May-Grünwald-Giemsa stain. Bone marrow smear. Cropped around one cell — 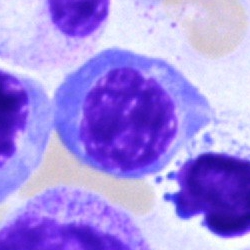Specimen: bone marrow smear.
Classification: nucleated red blood cell.
Lineage: erythroid.